Bone marrow aspirate smear.
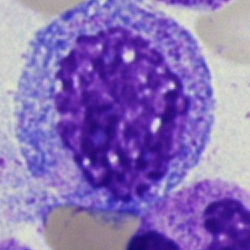
The cell shown is a progranulocyte.